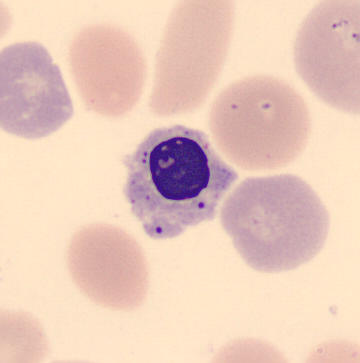Preparation: May Grünwald-Giemsa stain. Specimen: peripheral blood smear.
Cell type: normoblast.
Lineage: erythroid.